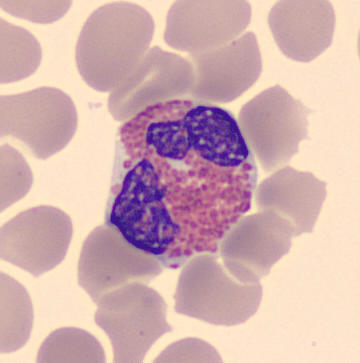
Morphology — eosinophil. Acquisition: Field centered on one cell · peripheral blood film.